Bone marrow smear; Pappenheim-stained
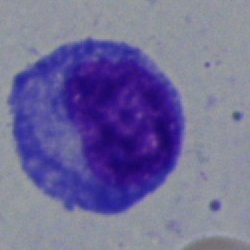

Q: Identify the cell.
A: Promyelocyte.